Cropped around one cell. Bone marrow aspirate smear
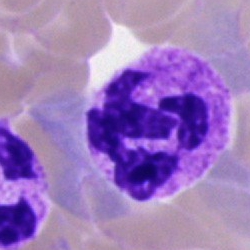
Q: What type of cell is this?
A: It is a segmented neutrophil.